Bone marrow aspirate smear:
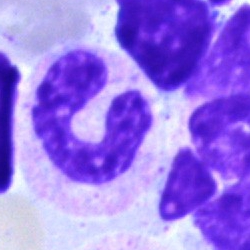Q: Identify the cell.
A: A band neutrophil.